May-Grünwald-Giemsa/Pappenheim stain · bone marrow smear
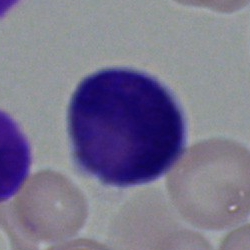

An unidentifiable cell.